Bone marrow smear.
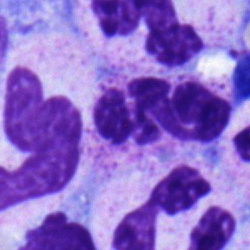
Showing a polymorphonuclear neutrophil.